Bone marrow smear — 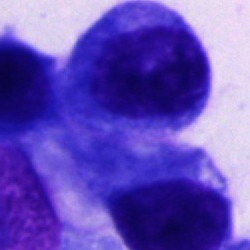

{"cell_type": "other cell"}